Bone marrow aspirate smear; 250 by 250 pixels.
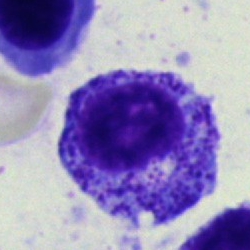
The cell is myelocyte.